Romanowsky-stained; peripheral blood film: 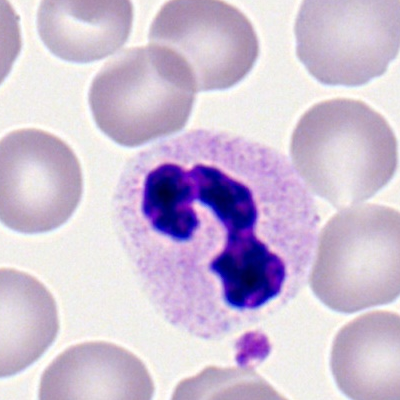
Morphological class = polymorphonuclear neutrophil.